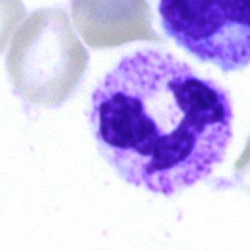 Bone marrow smear showing a neutrophil (segmented).